Bone marrow smear
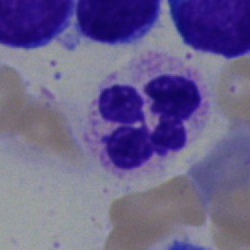 The cell shown is a neutrophil (segmented).